Brightfield, 40× oil-immersion objective. Bone marrow smear: 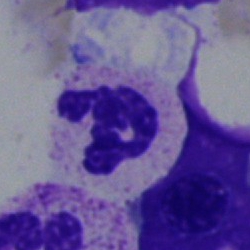

Specimen: bone marrow aspirate smear.
Cell type: neutrophil (segmented).
Lineage: myeloid.